250×250; bone marrow aspirate smear; field centered on one cell: 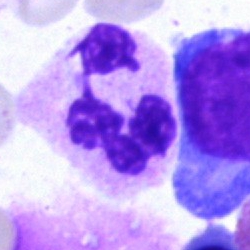 This is a polymorphonuclear neutrophil.